Bone marrow aspirate smear: 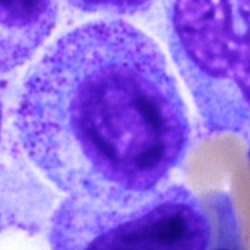 Showing a progranulocyte.